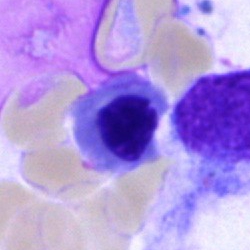
Showing a nucleated red cell.